Bone marrow smear
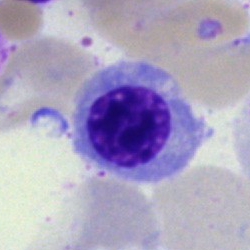 Cell type — erythroblast.